Bone marrow smear; cell of interest centered in the field
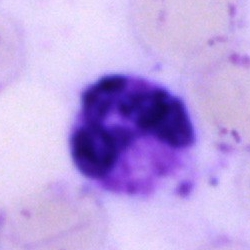
Q: What type of cell is this?
A: Neutrophil (segmented).